Bone marrow aspirate smear:
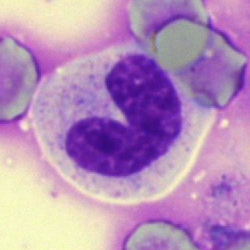Showing a neutrophil (band).